Bone marrow aspirate smear: 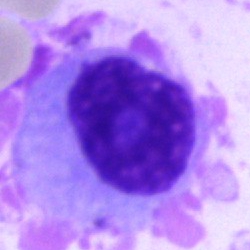
{"cell_type": "plasma cell", "lineage": "lymphoid"}